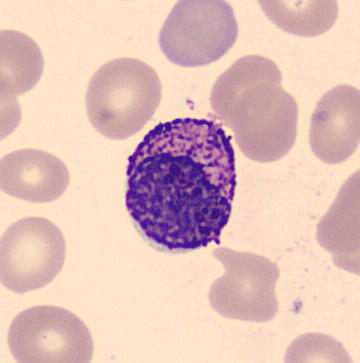

Classification = basophil.